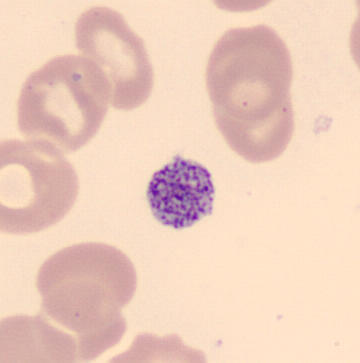The morphological class is thrombocyte.